Bone marrow smear:
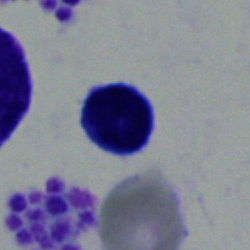
Specimen: bone marrow smear.
Cell: lymphocyte.
Lineage: lymphoid.